Bone marrow aspirate smear · May-Grünwald-Giemsa/Pappenheim stain.
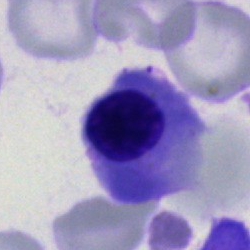
Morphology → nucleated red cell.